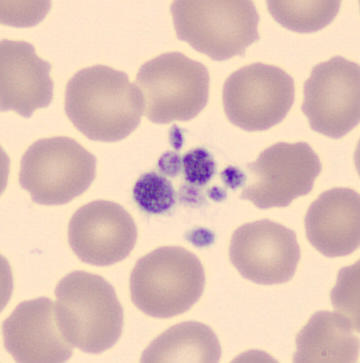Cell type = platelet.